Cell of interest centered in the field; bone marrow aspirate smear: 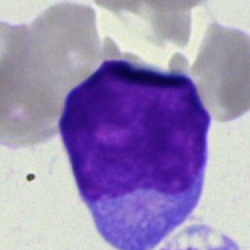Morphology → cell not matching the other categories.